Bone marrow smear.
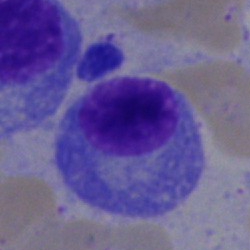
Specimen: bone marrow smear.
Cell: plasmacyte.